250×250; bone marrow smear; 40× oil immersion
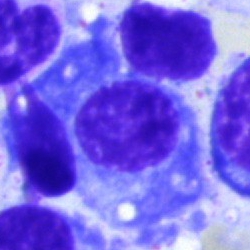 Morphological class = plasma cell.